Peripheral blood film — 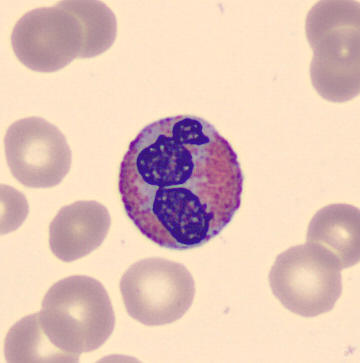The cell type is eosinophil.